Bone marrow aspirate smear · May-Grünwald-Giemsa stain · 40× objective, oil immersion
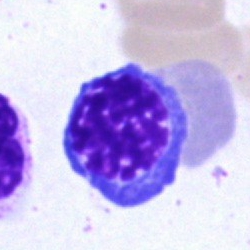

Specimen: bone marrow aspirate smear.
Cell type: erythroblast.
Lineage: erythroid.